Bone marrow smear · 40× objective, oil immersion · single-cell crop:
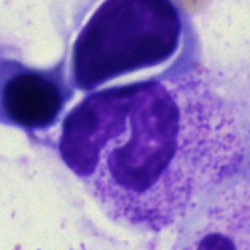Classification — neutrophil (segmented).